Pappenheim-stained; image size 250×250; bone marrow aspirate smear: 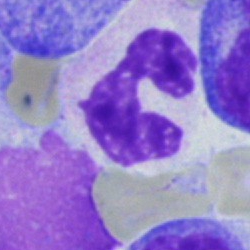
Morphology → neutrophil (segmented).